Brightfield, 40× oil-immersion objective. Pappenheim-stained. Bone marrow smear:
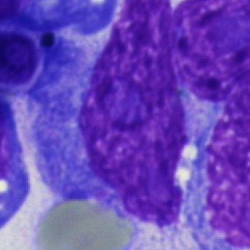 The cell type is artifact.